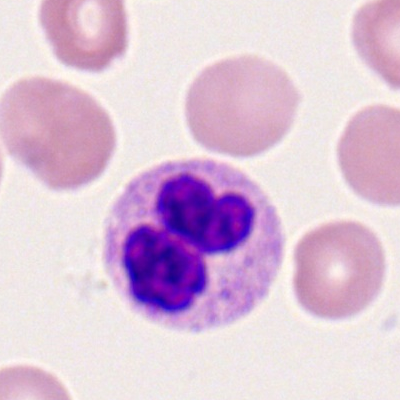
Single-cell crop from a peripheral blood smear: neutrophil (segmented).